Bone marrow smear. Single-cell crop: 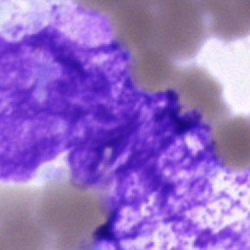
Cell type: artefact.